Brightfield microscopy, 40× oil immersion; cropped around one cell; bone marrow smear.
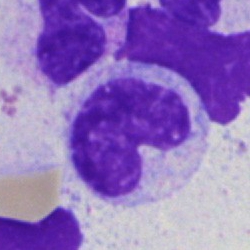 Cell at the center identified as a metamyelocyte.